Bone marrow aspirate smear. Single-cell crop. Brightfield microscopy, 40× oil immersion:
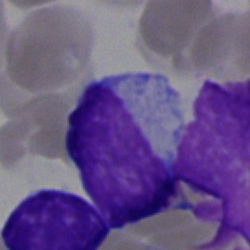 Classification: lymphocyte.